Bone marrow smear — 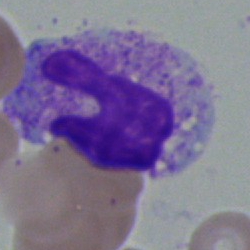
Cell: polymorphonuclear neutrophil.